Bone marrow aspirate smear.
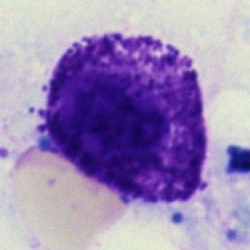

Q: What is shown here?
A: Artifact.